Bone marrow aspirate smear
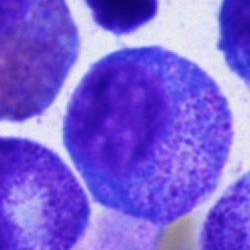
Cell — promyelocyte.